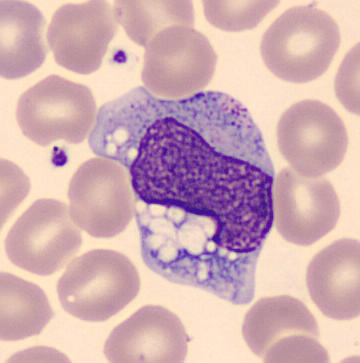Image: Peripheral blood smear.
Classification = monocyte.